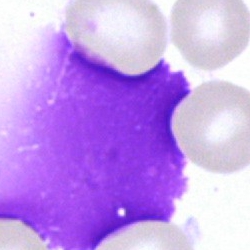

Showing an artefact.